Bone marrow aspirate smear · 40× oil immersion
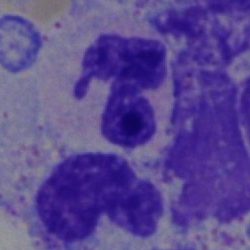 The morphological class is segmented neutrophil.